Pappenheim-stained; bone marrow aspirate smear; 250 by 250 pixels
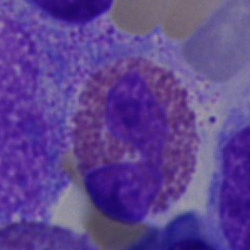
Q: Identify the cell.
A: It is an eosinophilic granulocyte.